Bone marrow aspirate smear:
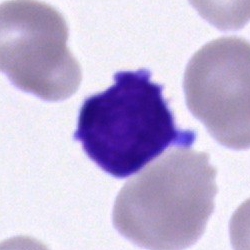
Morphological class = lymphocyte.